Cell of interest centered in the field · bone marrow aspirate smear · May-Grünwald-Giemsa stain
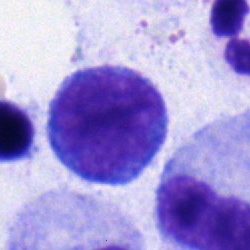

Morphology — monocyte.